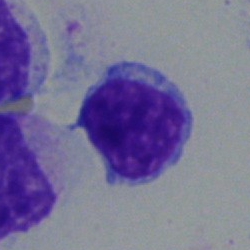 Impression — lymphocyte.